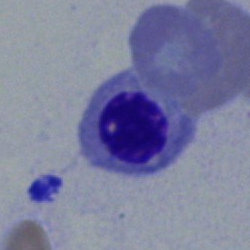 Cell — erythroblast.